Bone marrow aspirate smear — 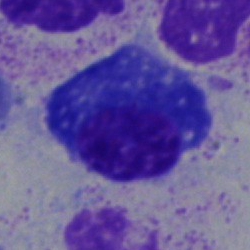

Plasma cell.